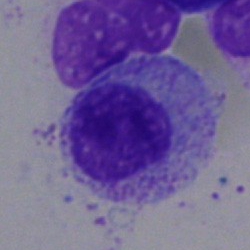 Myelocyte.